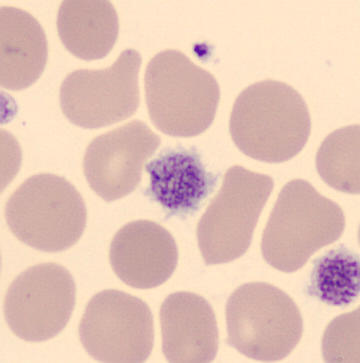

A platelet.